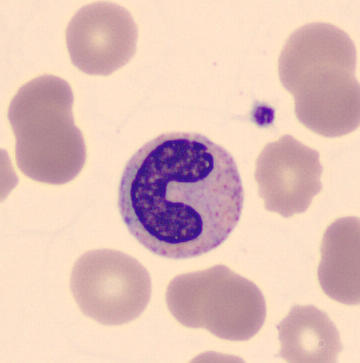
Band neutrophil.
Image: Automated cell imaging (CellaVision DM96) · peripheral blood film.